Cell of interest centered in the field; 250 by 250 pixels; bone marrow smear: 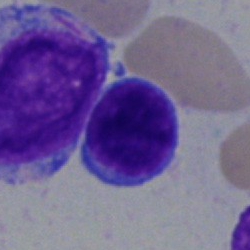Lymphocyte.